250 by 250 pixels; bone marrow aspirate smear; 40× oil immersion:
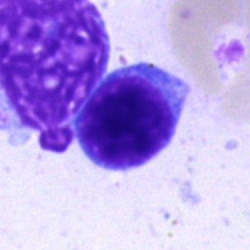 Specimen: bone marrow smear.
Morphological class: lymphocyte.